Single-cell crop; MGG-stained; bone marrow aspirate smear — 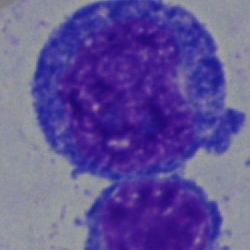
Q: What is shown here?
A: A blast.